Bone marrow smear. 250×250 — 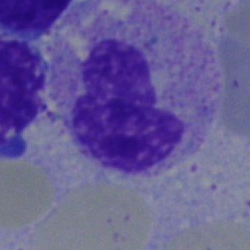
Morphology — band-form neutrophil.